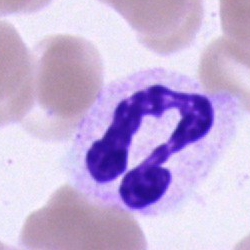 The morphological class is segmented neutrophil.